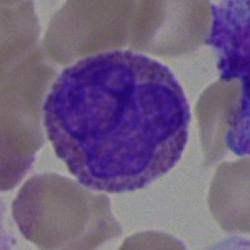 Showing an eosinophil.